Image size 250×250; bone marrow smear:
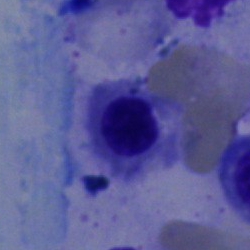
Showing a nucleated red cell.